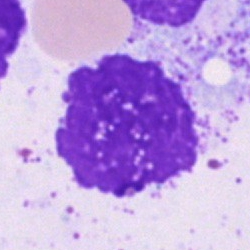Bone marrow smear showing an artefact.